May-Grünwald-Giemsa stain. Bone marrow aspirate smear — 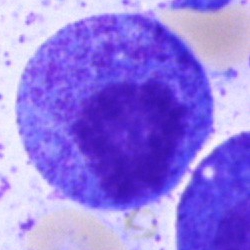
Morphological class: progranulocyte.